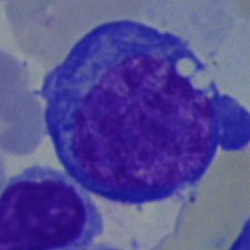
Morphological class: nucleated red cell.